Brightfield, 40× oil-immersion objective · bone marrow aspirate smear · May-Grünwald-Giemsa stain: 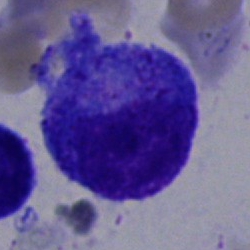 Showing a promyelocyte.